MGG-stained; cropped around one cell; bone marrow aspirate smear.
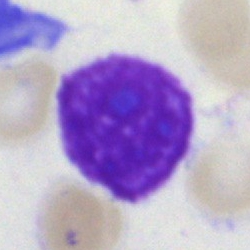

Morphology — artifact.